Bone marrow smear · May-Grünwald-Giemsa stain:
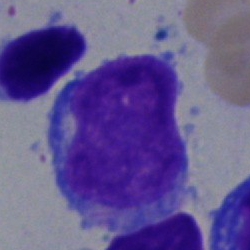

Cell type: blast cell.